May-Grünwald-Giemsa stain · bone marrow aspirate smear · cell of interest centered in the field — 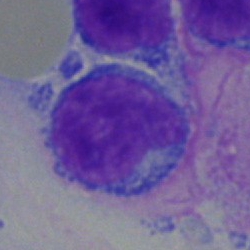 Cell: lymphocyte.